Bone marrow smear
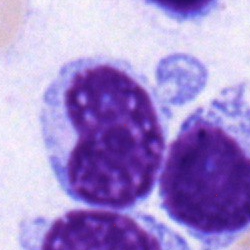Morphology → lymphocyte.